Bone marrow aspirate smear. 250×250 px:
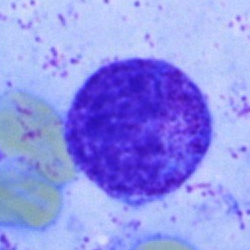

Q: Identify the cell.
A: It is a lymphocyte.